Bone marrow smear: 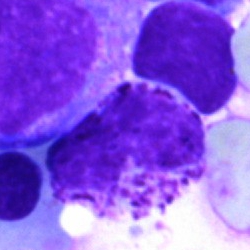Cell — eosinophilic granulocyte.